Bone marrow aspirate smear — 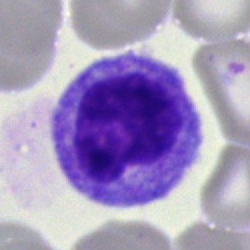

Specimen: bone marrow smear.
Morphological class: metamyelocyte.